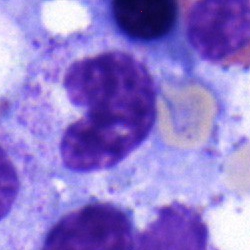The classification is neutrophil (band).